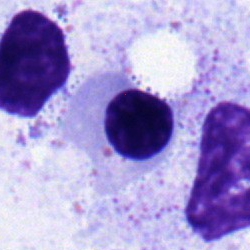
This is a nucleated red cell.